Bone marrow aspirate smear — 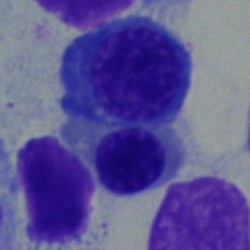Cell type: normoblast.